Single-cell crop · May-Grünwald-Giemsa/Pappenheim stain · bone marrow aspirate smear
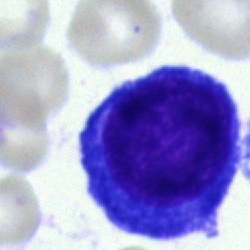 Cell at the center identified as a pronormoblast.